Bone marrow aspirate smear · 40× objective, oil immersion:
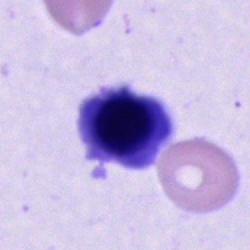Morphological class: unidentifiable cell.